Peripheral blood film:
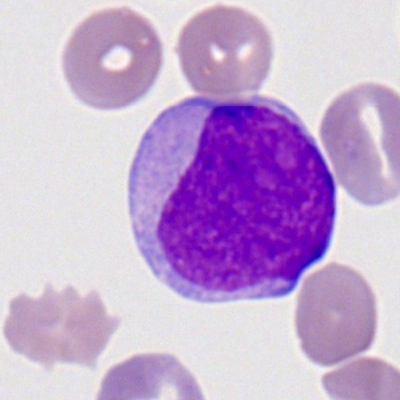
Showing a myeloblast.